Bone marrow smear — 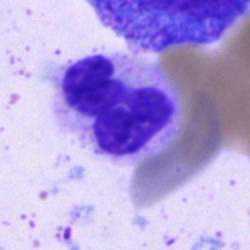 Showing a segmented neutrophil.